Bone marrow aspirate smear.
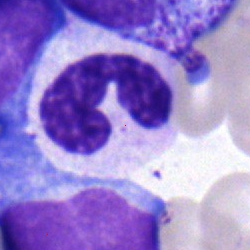

{"cell_type": "neutrophil (segmented)"}